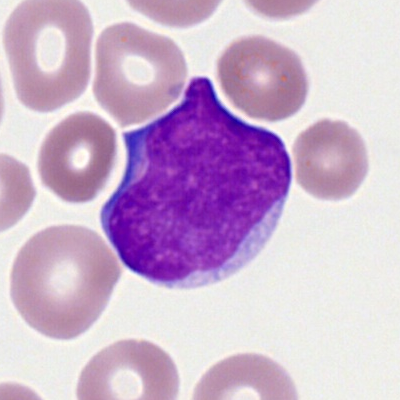
A myeloblast.